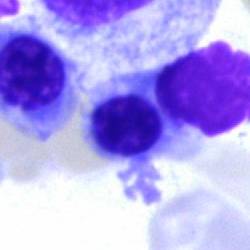
The cell type is nucleated red blood cell.